Bone marrow smear. Pappenheim-stained. 40× objective, oil immersion — 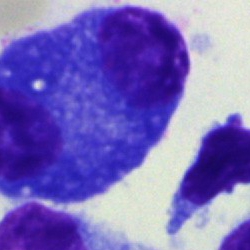 Q: Identify the cell.
A: A plasmacyte.